May-Grünwald-Giemsa stain · bone marrow aspirate smear
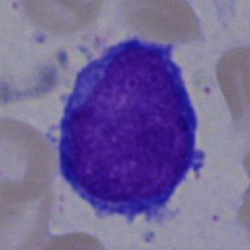

Q: What type of cell is this?
A: It is a blast cell.